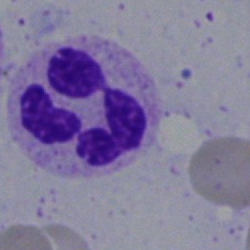

{"cell_type": "neutrophil (segmented)"}